Bone marrow aspirate smear; 250×250 px; single-cell crop.
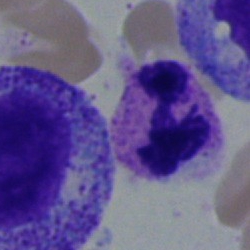Cell at the center identified as a polymorphonuclear neutrophil.